Bone marrow smear · May-Grünwald-Giemsa/Pappenheim stain · single-cell crop:
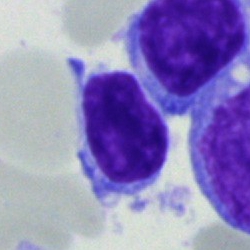

The cell shown is a lymphocyte.